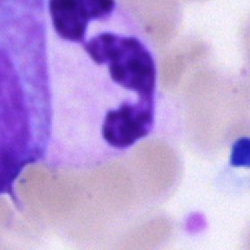Q: What type of cell is this?
A: This is a segmented neutrophil.